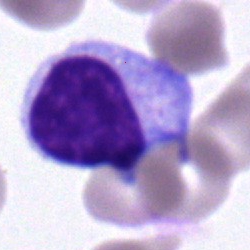 Showing a lymphocyte.